Bone marrow smear · May-Grünwald-Giemsa stain · cropped around one cell.
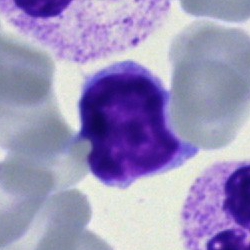 Specimen: bone marrow aspirate smear.
Cell: lymphocyte.